Bone marrow smear · image size 250×250 · 40× objective, oil immersion
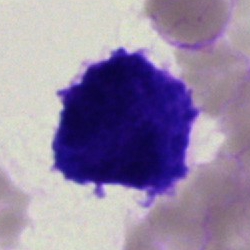
A blast cell.